Peripheral blood film; 400 by 400 pixels
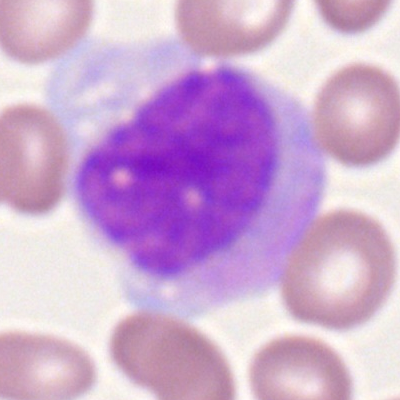Cell type: monocyte.